250 by 250 pixels. Bone marrow smear: 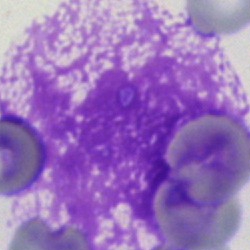

Cell type: artifact.